Bone marrow smear:
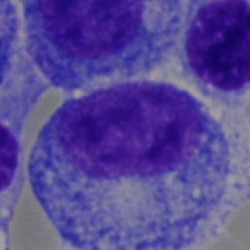
{"cell_type": "promyelocyte"}